Field centered on one cell · bone marrow aspirate smear · brightfield, 40× oil-immersion objective
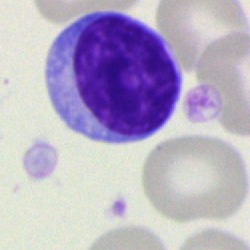

A lymphocyte.